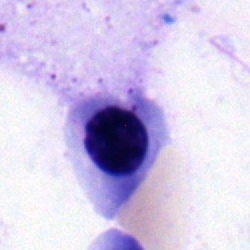

An erythroblast.